May-Grünwald-Giemsa/Pappenheim stain. Bone marrow aspirate smear
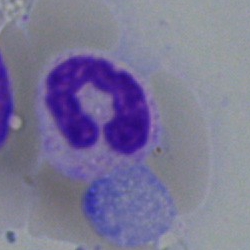The cell type is band neutrophil.